Bone marrow aspirate smear; 250×250 px.
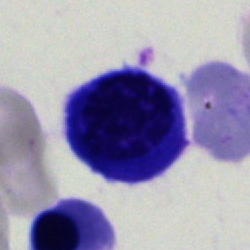 An erythroblast.